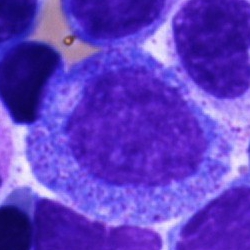 The morphological class is promyelocyte.